Bone marrow smear: 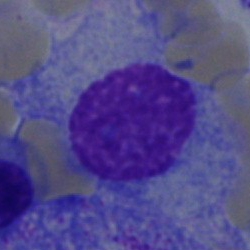The cell shown is a myelocyte.